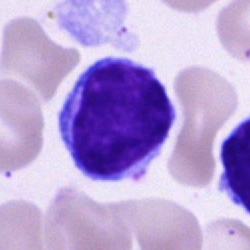

Specimen: bone marrow smear.
Morphological class: lymphocyte.